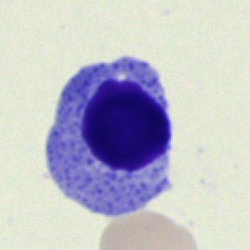

Cell — normoblast.